Bone marrow aspirate smear. Brightfield microscopy, 40× oil immersion:
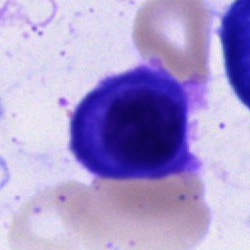

Plasma cell.